40× oil immersion · bone marrow aspirate smear: 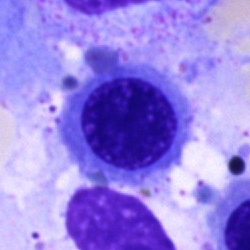 Impression — normoblast.